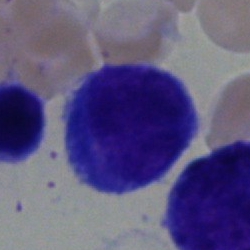

Q: What is the morphological classification of this cell?
A: This is a blast.